Bone marrow aspirate smear. 250×250.
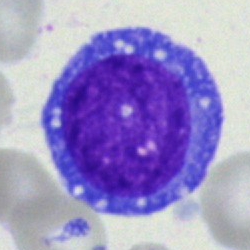 This is a blast.